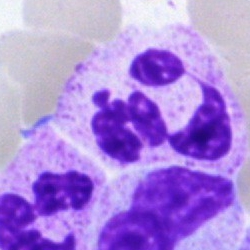
Cell type: segmented neutrophil.